Bone marrow smear · May-Grünwald-Giemsa stain · 250×250 px:
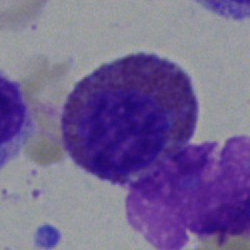 Q: What is shown here?
A: It is an eosinophilic granulocyte.